Bone marrow smear. Cell of interest centered in the field.
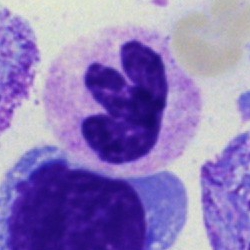

Cell = neutrophil (segmented).